Cropped around one cell · peripheral blood film — 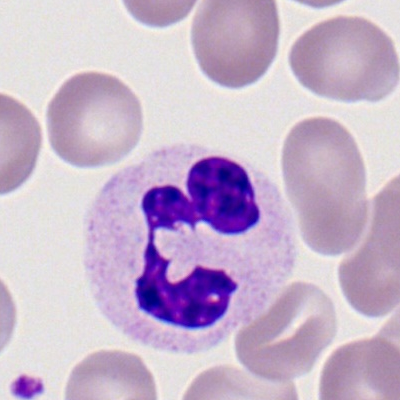

Q: What is the morphological classification of this cell?
A: This is a polymorphonuclear neutrophil.